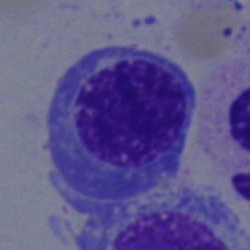

Q: What type of cell is this?
A: A normoblast.